Bone marrow smear · brightfield microscopy, 40× oil immersion
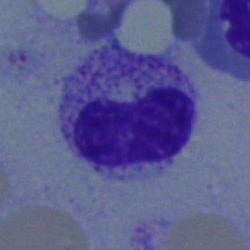

Impression — metamyelocyte.